Bone marrow smear:
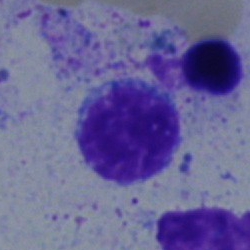

Specimen: bone marrow aspirate smear.
Cell type: lymphocyte.